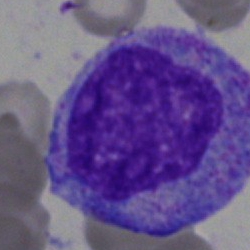A promyelocyte.